Bone marrow aspirate smear: 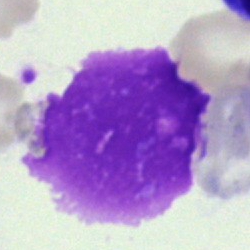 Specimen: bone marrow aspirate smear.
Morphological class: artefact.